Bone marrow aspirate smear.
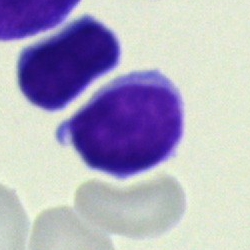 Showing a lymphocyte.